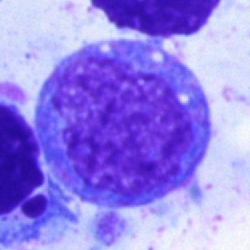A progranulocyte.